May-Grünwald-Giemsa stain; bone marrow aspirate smear; brightfield, 40× oil-immersion objective — 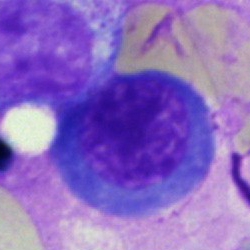 Cell = erythroblast.